Bone marrow aspirate smear:
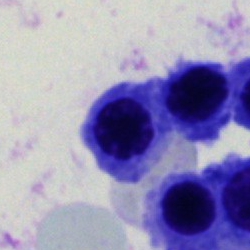
Showing a normoblast.